Bone marrow aspirate smear; cell of interest centered in the field; MGG-stained — 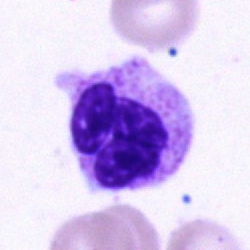Segmented neutrophil.